Peripheral blood film · 400×400 · Romanowsky-type stain — 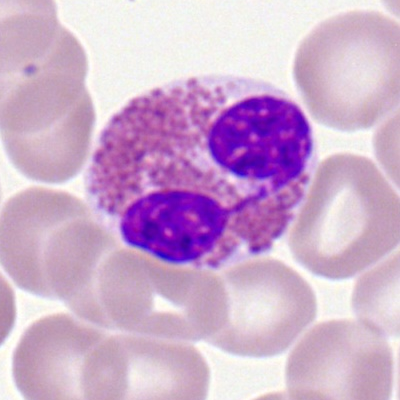 This is an eosinophilic granulocyte.